Bone marrow smear
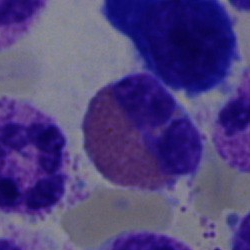

The cell shown is an eosinophil.